Bone marrow aspirate smear: 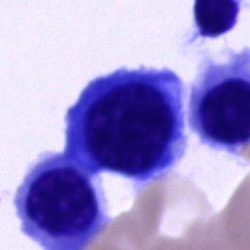 Morphology → erythroblast.